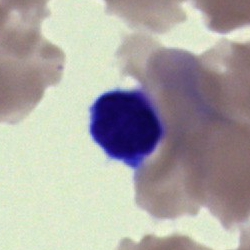 Lymphocyte.